May-Grünwald-Giemsa/Pappenheim stain. 250×250. Bone marrow smear — 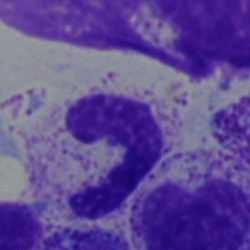
Q: What cell is this?
A: It is a stab cell.